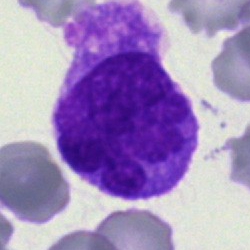
Cell type = monocyte.